Bone marrow smear
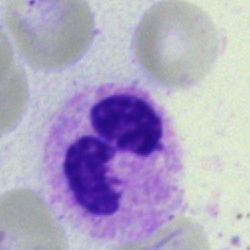This is a polymorphonuclear neutrophil.